Bone marrow aspirate smear · single-cell crop: 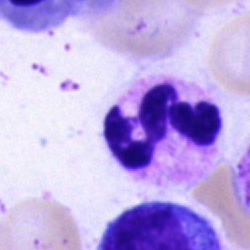

The cell shown is a neutrophil (segmented).